Bone marrow aspirate smear.
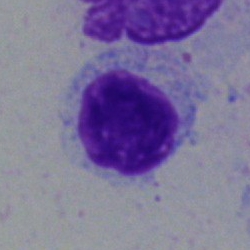Morphology consistent with a lymphocyte.